Bone marrow aspirate smear:
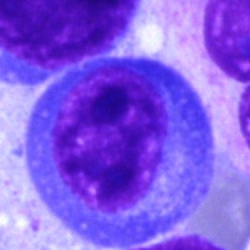

Morphology consistent with a plasma cell.